Bone marrow smear
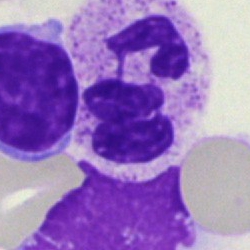{"cell_type": "polymorphonuclear neutrophil", "lineage": "myeloid"}